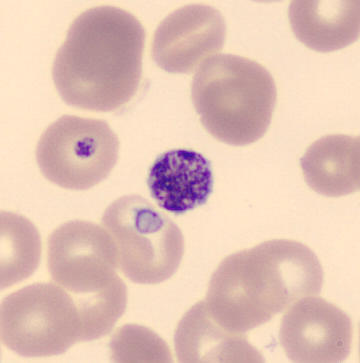A thrombocyte.

Peripheral blood smear.